Bone marrow smear:
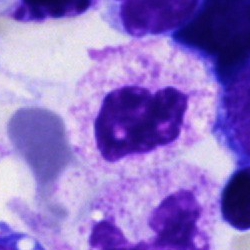 The cell is polymorphonuclear neutrophil.